Cropped around one cell; bone marrow smear — 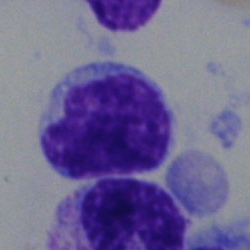 Specimen: bone marrow aspirate smear.
Cell type: lymphocyte.
Lineage: lymphoid.